Bone marrow aspirate smear:
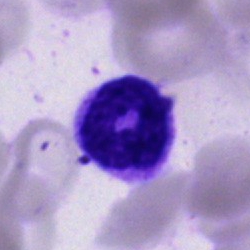

Segmented neutrophil.